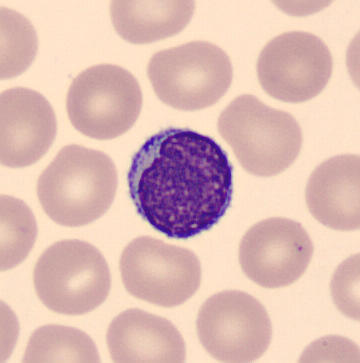Morphology → lymphocyte.
Preparation: Peripheral blood smear. MGG-stained. 360×363.